Single-cell crop; May-Grünwald-Giemsa stain; bone marrow smear.
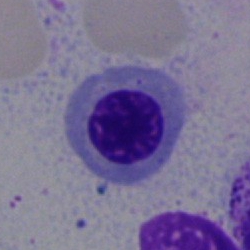 The cell shown is an erythroblast.